Single-cell crop. Bone marrow aspirate smear. May-Grünwald-Giemsa stain:
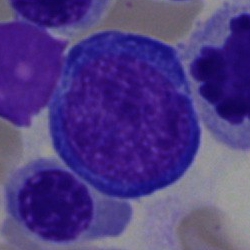 Erythroblast.